Peripheral blood smear; cropped around one cell.
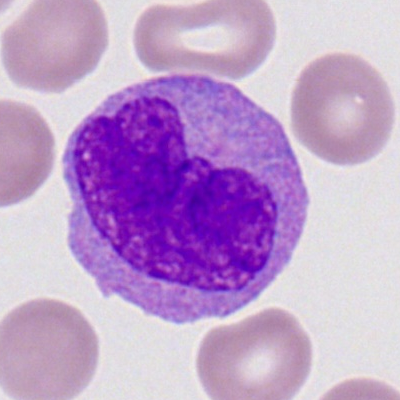
Q: What cell is this?
A: A monocyte.